Field centered on one cell · bone marrow aspirate smear.
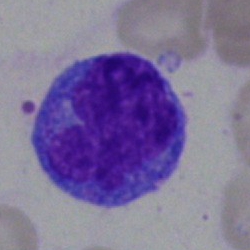 Morphology consistent with a blast cell.